Bone marrow aspirate smear; field centered on one cell: 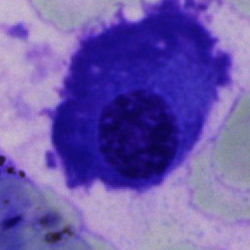 Morphological class = plasma cell.